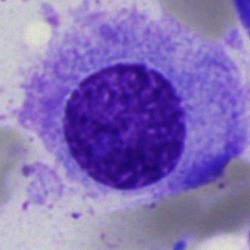Cell type = plasmacyte.